250×250 · cropped around one cell · bone marrow smear.
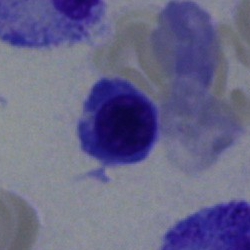 Specimen: bone marrow smear.
Classification: normoblast.
Lineage: erythroid.